Bone marrow aspirate smear. 40× objective, oil immersion: 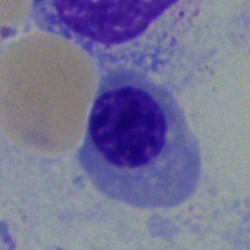Morphology consistent with a nucleated red blood cell.